Field centered on one cell · 250 by 250 pixels · bone marrow smear: 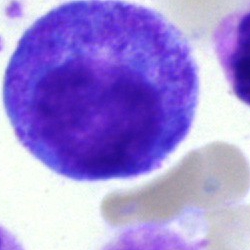 Morphological class = promyelocyte.